Brightfield microscopy, 40× oil immersion · bone marrow aspirate smear · cell of interest centered in the field
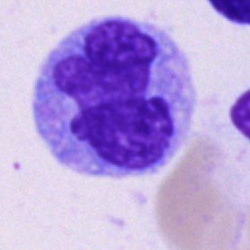

Cell at the center identified as a monocyte.